Cropped around one cell. Bone marrow aspirate smear. Brightfield microscopy, 40× oil immersion:
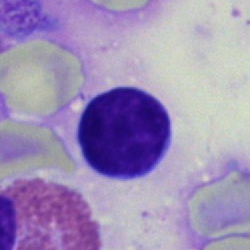
Impression → lymphocyte.